Bone marrow aspirate smear — 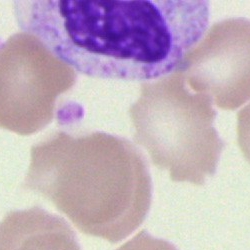 Morphology consistent with an unidentifiable cell.